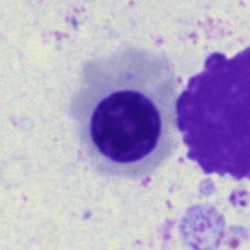
Showing a nucleated red blood cell.